Bone marrow aspirate smear: 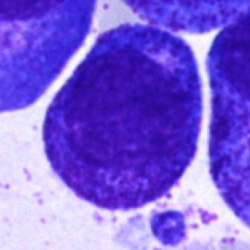Specimen: bone marrow smear.
Classification: promyelocyte.
Lineage: myeloid.